Bone marrow aspirate smear; May-Grünwald-Giemsa/Pappenheim stain: 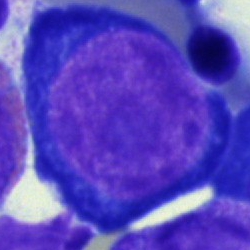 The cell is pronormoblast.